Bone marrow aspirate smear. 40× oil immersion — 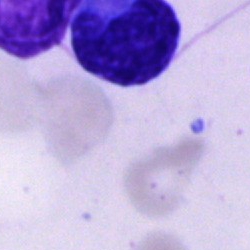
The cell is unidentifiable cell.